Bone marrow smear. Brightfield microscopy, 40× oil immersion.
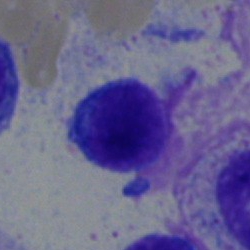

Impression — lymphocyte.